Bone marrow smear; single-cell crop; 250 by 250 pixels.
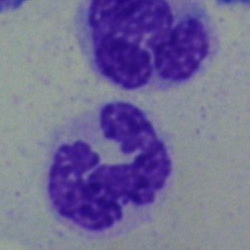

Segmented neutrophil.